MGG-stained; bone marrow aspirate smear; brightfield, 40× oil-immersion objective — 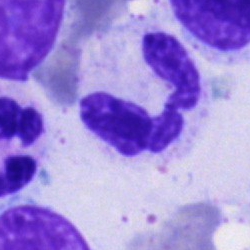 Morphological class: neutrophil (segmented).